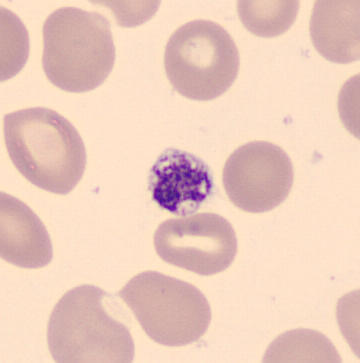 Peripheral blood film.
Q: What is this?
A: It is a thrombocyte.